Bone marrow smear.
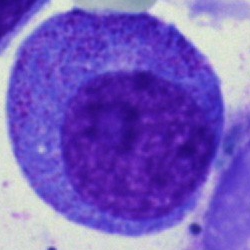

{"cell_type": "progranulocyte", "lineage": "myeloid"}